Peripheral blood smear. Field centered on one cell. 100× oil immersion, 14.14 px/µm: 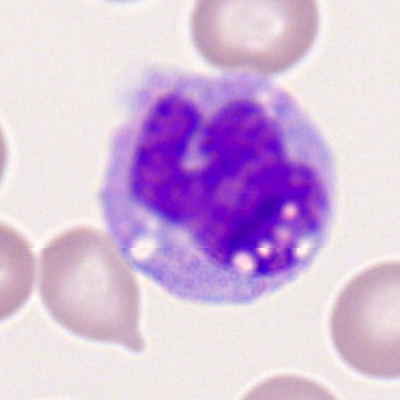Impression → monocyte.